Field centered on one cell. 400 by 400 pixels. Peripheral blood film: 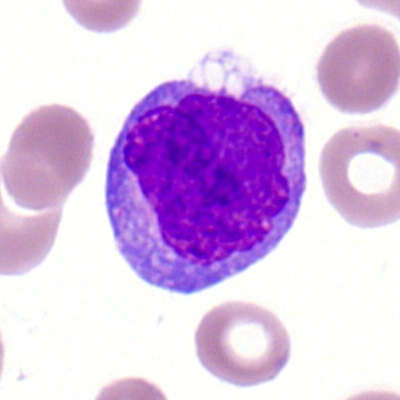 Q: What type of cell is this?
A: Monocyte.